Bone marrow aspirate smear · brightfield, 40× oil-immersion objective:
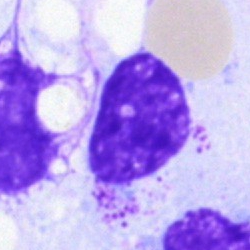 Morphology — artefact.